Bone marrow aspirate smear: 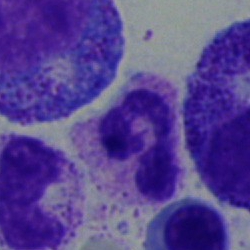
Polymorphonuclear neutrophil.